Bone marrow smear: 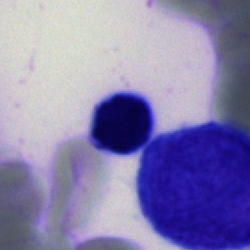 A lymphocyte.